May-Grünwald-Giemsa stain · bone marrow aspirate smear · brightfield microscopy, 40× oil immersion: 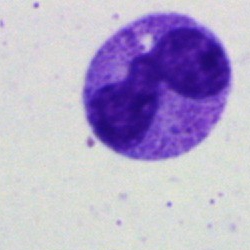 Cell at the center identified as a polymorphonuclear neutrophil.